Bone marrow smear:
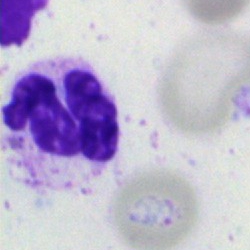
Q: Which cell type is shown here?
A: A neutrophil (segmented).